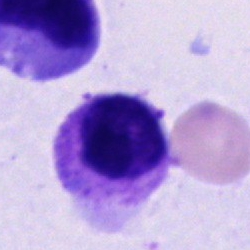 Morphological class: unidentifiable cell.